Pappenheim-stained; bone marrow aspirate smear
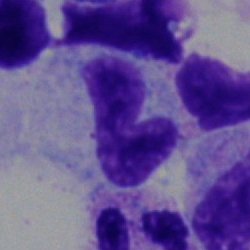Morphology consistent with a neutrophil (band).